Bone marrow aspirate smear:
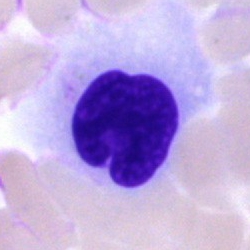Specimen: bone marrow smear.
Classification: nucleated red cell.
Lineage: erythroid.